Brightfield microscopy, 40× oil immersion · bone marrow aspirate smear:
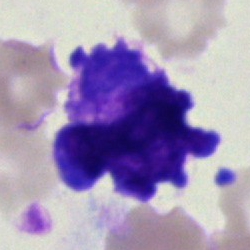
A blast.